Bone marrow aspirate smear; single-cell crop: 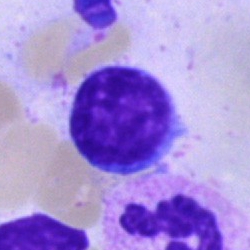
Q: Identify the cell.
A: A lymphocyte.